Bone marrow aspirate smear:
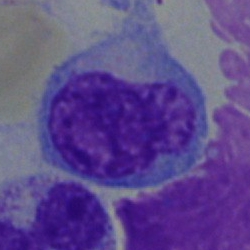

Q: Identify the cell.
A: It is a monocyte.